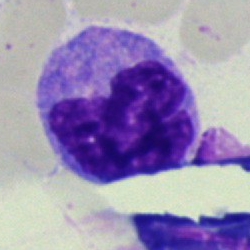Specimen: bone marrow aspirate smear.
Cell type: monocyte.
Lineage: myeloid.